Cropped around one cell; brightfield, 40× oil-immersion objective; bone marrow aspirate smear
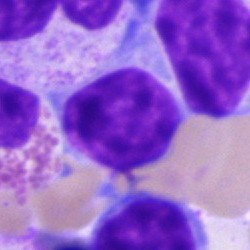 Morphology → lymphocyte.